Bone marrow aspirate smear: 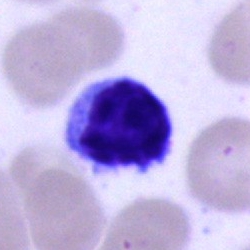
Morphology consistent with a plasma cell.